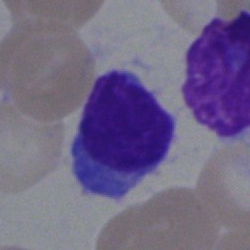Cell: plasmacyte.